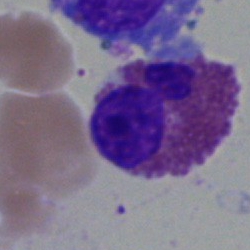An eosinophil.